Bone marrow aspirate smear:
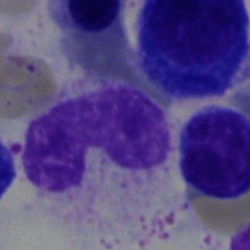

This is a stab cell.